Bone marrow aspirate smear · 250×250 px · single-cell crop — 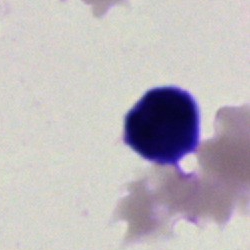
Artefact.